Bone marrow aspirate smear — 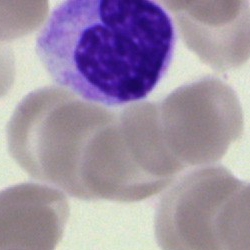

Segmented neutrophil.